Bone marrow aspirate smear; 40× oil immersion
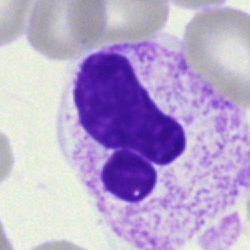 Cell at the center identified as a polymorphonuclear neutrophil.